Bone marrow aspirate smear; single-cell crop; image size 250×250: 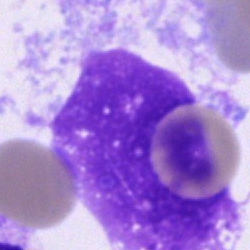

Cell type — artifact.